40× oil immersion; bone marrow aspirate smear.
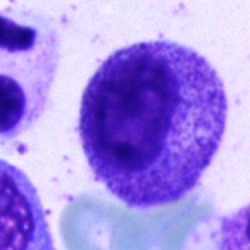Q: Identify the cell.
A: This is a myelocyte.